Peripheral blood film. May Grünwald-Giemsa stain. Field centered on one cell — 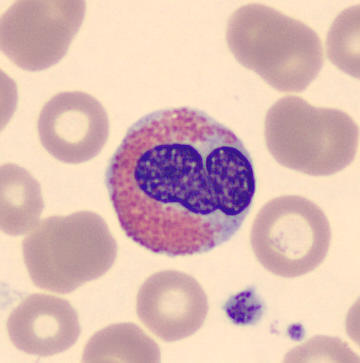
Cell at the center identified as an eosinophilic granulocyte.